Bone marrow smear: 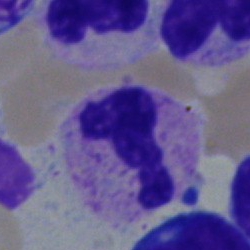Q: Identify the cell.
A: This is a neutrophil (segmented).